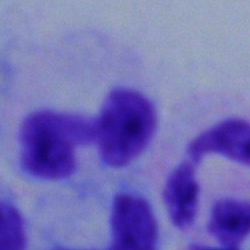

Morphology consistent with a segmented neutrophil.